Field centered on one cell; image size 250×250; bone marrow aspirate smear: 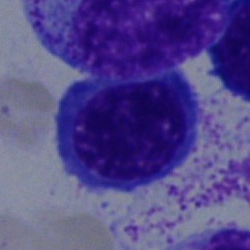Showing an erythroblast.